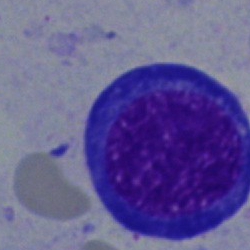 Bone marrow aspirate smear, cell at the center — proerythroblast.